Bone marrow aspirate smear — 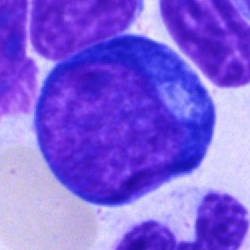Classification = pronormoblast.